Bone marrow aspirate smear:
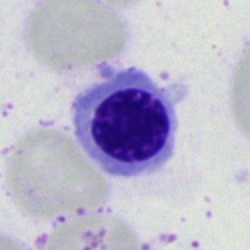The cell is nucleated red blood cell.